Bone marrow smear:
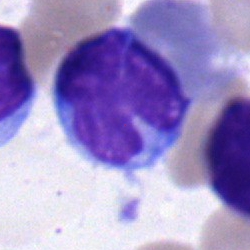Showing a lymphocyte.